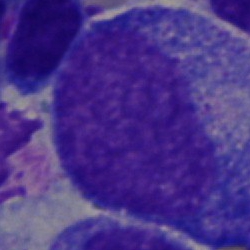A promyelocyte on a bone marrow smear.